Image size 400×400. Peripheral blood smear. 100× objective, oil immersion:
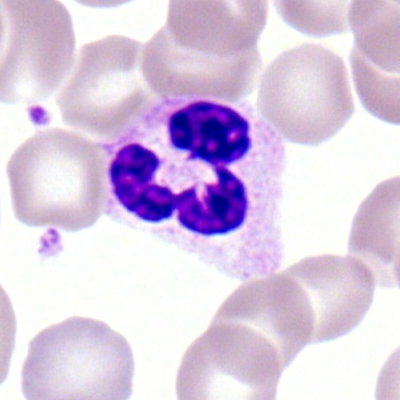 Q: Which cell type is shown here?
A: A polymorphonuclear neutrophil.